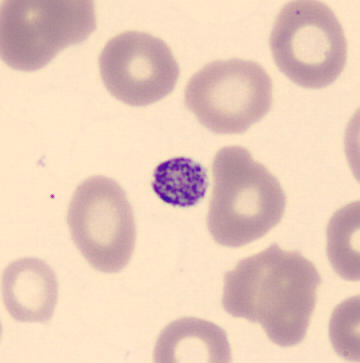

Cell type = platelet.